Brightfield microscopy, 40× oil immersion · bone marrow smear.
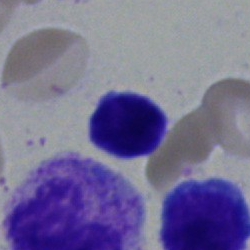
Specimen: bone marrow aspirate smear.
Classification: lymphocyte.